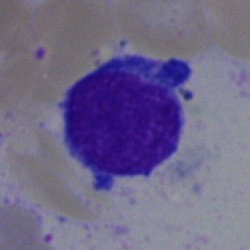
Q: What is shown here?
A: This is a lymphocyte.